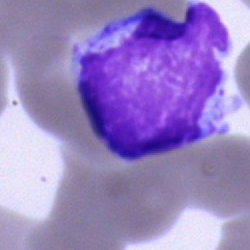An unidentifiable cell.